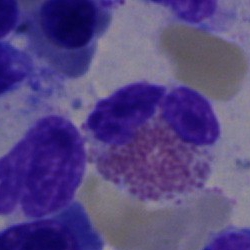Specimen: bone marrow aspirate smear.
Morphological class: eosinophil.
Lineage: myeloid.